Brightfield microscopy, 40× oil immersion. Bone marrow smear — 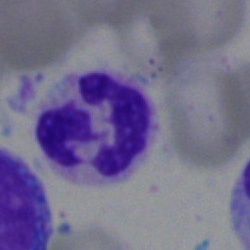 Q: Identify the cell.
A: It is a neutrophil (segmented).